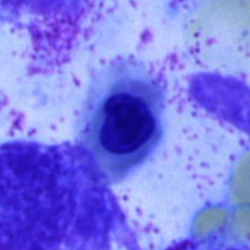
Classification: nucleated red cell.